250 by 250 pixels. Bone marrow smear.
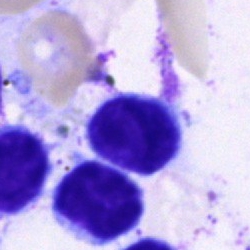
Lymphocyte.